Bone marrow smear: 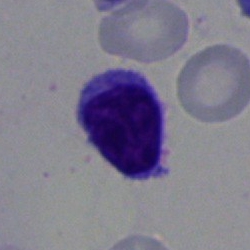

Morphological class — lymphocyte.